Bone marrow aspirate smear · cell of interest centered in the field · May-Grünwald-Giemsa/Pappenheim stain:
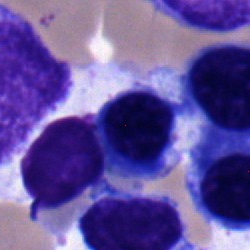 Cell: lymphocyte.